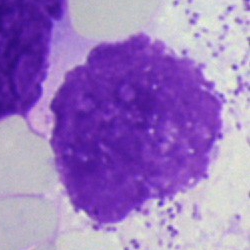Specimen: bone marrow aspirate smear.
Cell: artifact.